Bone marrow aspirate smear — 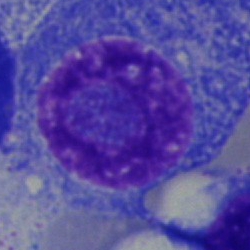
Cell type = plasmacyte.